Bone marrow aspirate smear. Field centered on one cell
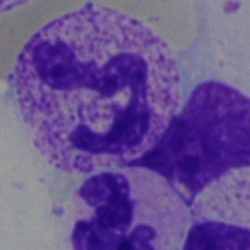
Specimen: bone marrow aspirate smear.
Classification: neutrophil (segmented).
Lineage: myeloid.